Bone marrow smear · brightfield microscopy, 40× oil immersion.
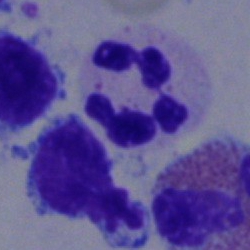
Impression → segmented neutrophil.